Peripheral blood smear: 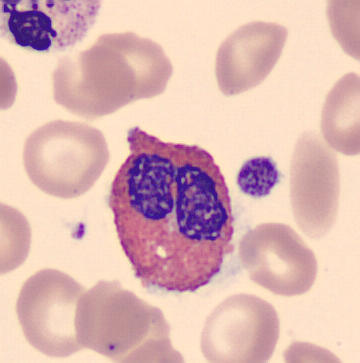 Cell type = eosinophil.